Bone marrow smear.
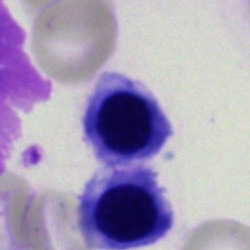

Morphology consistent with a nucleated red cell.